Bone marrow aspirate smear
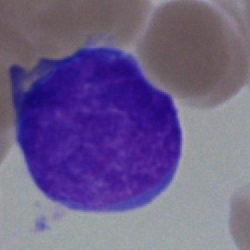
Impression — blast cell.